Bone marrow aspirate smear · single-cell crop · 40× objective, oil immersion — 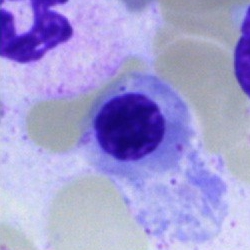
A nucleated red cell.